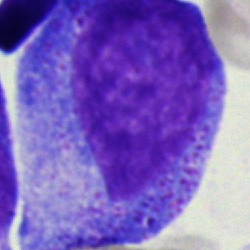

Cell at the center identified as a promyelocyte.